Peripheral blood film
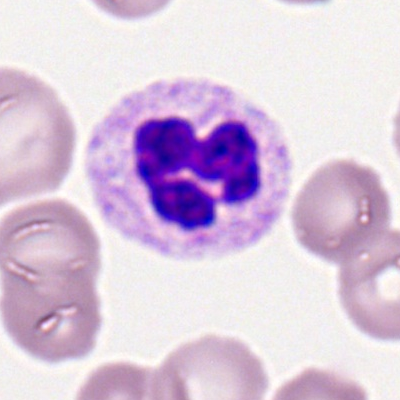

Morphology consistent with a segmented neutrophil.